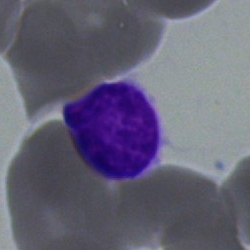Cell at the center identified as a lymphocyte.